Bone marrow smear; 40× objective, oil immersion; May-Grünwald-Giemsa/Pappenheim stain — 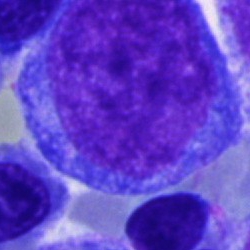 Blast.